Bone marrow aspirate smear.
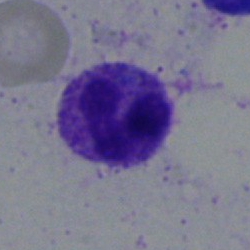This is a polymorphonuclear neutrophil.